Bone marrow smear
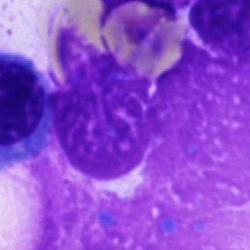 Impression — artifact.